MGG-stained; 250×250; bone marrow smear:
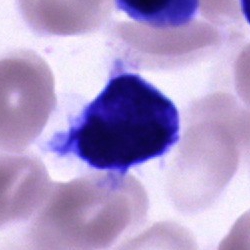 Cell type: blast.